Bone marrow smear; image size 250×250: 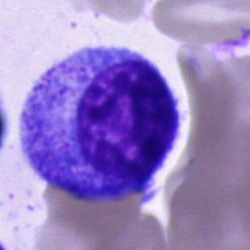
A progranulocyte.